250×250 px. Bone marrow aspirate smear: 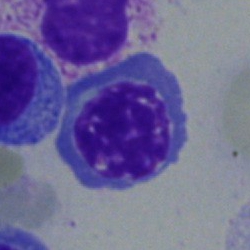

The cell type is normoblast.